Bone marrow aspirate smear.
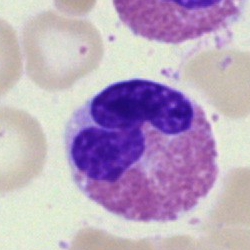

Morphology → eosinophil.